Bone marrow smear: 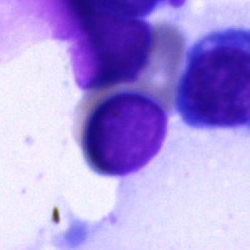

Artefact.